Bone marrow aspirate smear; 40× oil immersion:
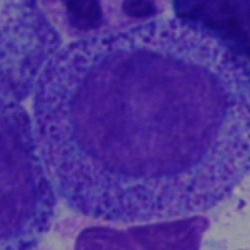 Cell = myelocyte.